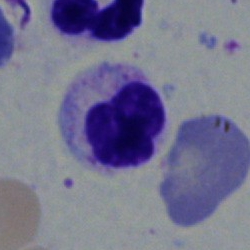

Impression → segmented neutrophil.